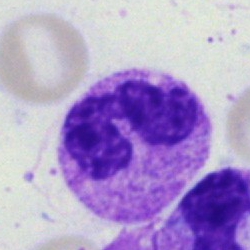Q: What is shown here?
A: This is a polymorphonuclear neutrophil.